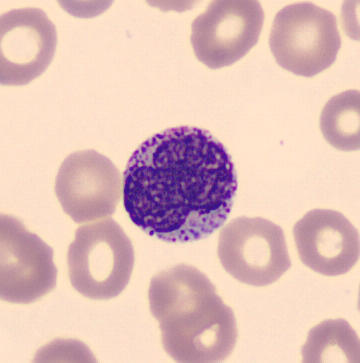360×363 px. Peripheral blood film.
The cell type is metamyelocyte.